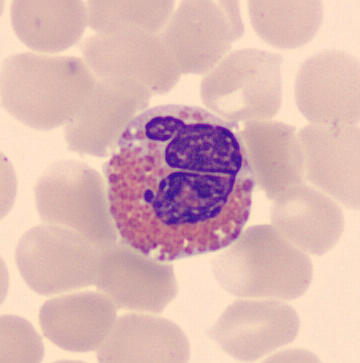 {"cell_type": "eosinophil"}
Peripheral blood film · cell of interest centered in the field.